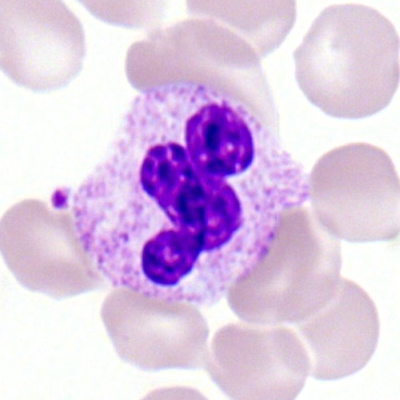Impression → segmented neutrophil.